Bone marrow smear.
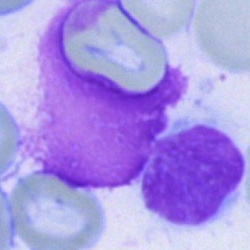

This is an artifact.